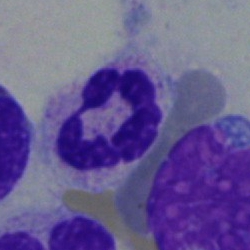

The classification is neutrophil (segmented).